250×250 px. Bone marrow smear:
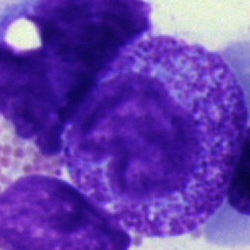 Q: What cell is this?
A: It is a metamyelocyte.